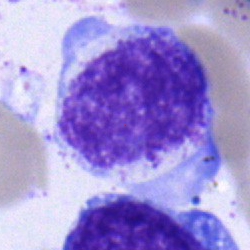Myelocyte.